Bone marrow smear — 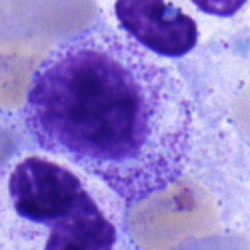
Morphology — myelocyte.